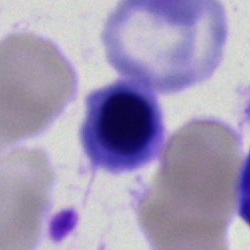Bone marrow aspirate smear, cell at the center — normoblast.